Bone marrow aspirate smear — 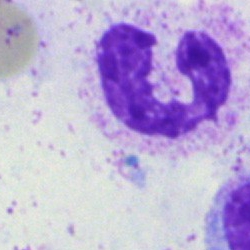Q: What is shown here?
A: This is a segmented neutrophil.